Bone marrow smear; 250 by 250 pixels:
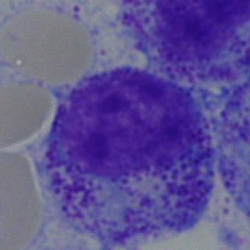 Cell type = myelocyte.